Peripheral blood film; Romanowsky-stained
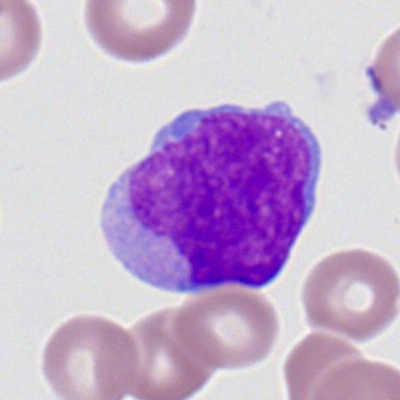 Myeloid blast.